250×250 px; 40× oil immersion; bone marrow smear:
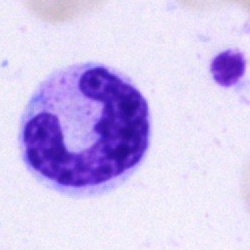

The morphological class is neutrophil (band).